Single-cell crop. Bone marrow smear:
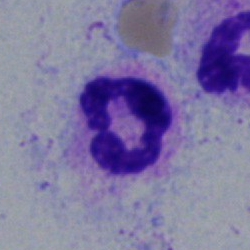
A polymorphonuclear neutrophil.